Bone marrow aspirate smear — 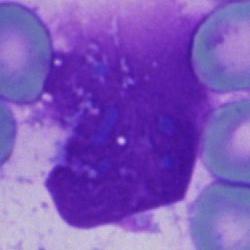
Impression — artefact.